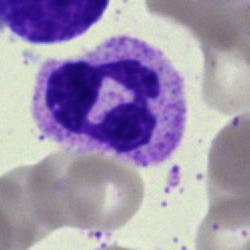Impression — segmented neutrophil.